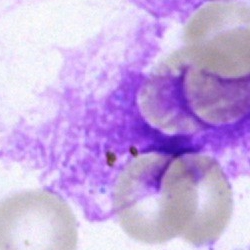
Q: What is shown here?
A: This is an artifact.